Bone marrow aspirate smear: 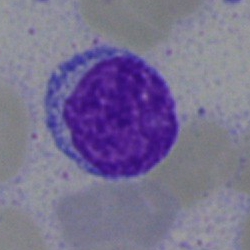

Specimen: bone marrow aspirate smear.
Cell type: lymphocyte.
Lineage: lymphoid.